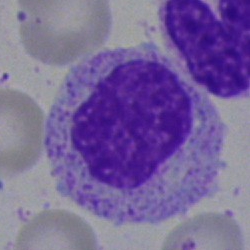
This is a myelocyte.